Bone marrow smear:
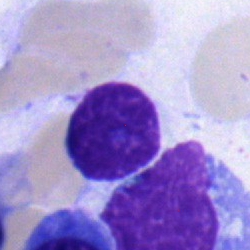
Specimen: bone marrow smear.
Cell type: lymphocyte.
Lineage: lymphoid.